Bone marrow smear · Pappenheim-stained:
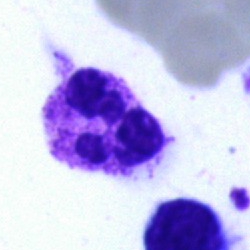
Classification — neutrophil (segmented).